May-Grünwald-Giemsa stain. Cell of interest centered in the field. Bone marrow smear:
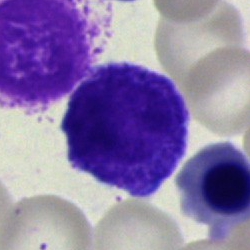
Specimen: bone marrow smear.
Classification: progranulocyte.
Lineage: myeloid.